250×250 · bone marrow smear: 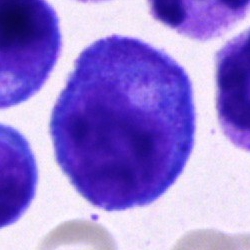 The cell type is promyelocyte.